May-Grünwald-Giemsa/Pappenheim stain · bone marrow smear
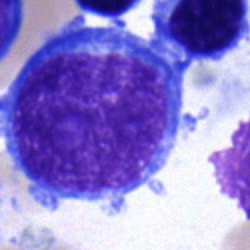

Q: What cell is this?
A: A blast.